250×250 · May-Grünwald-Giemsa stain · bone marrow aspirate smear:
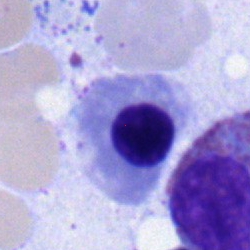 Q: What type of cell is this?
A: An erythroblast.